Bone marrow smear — 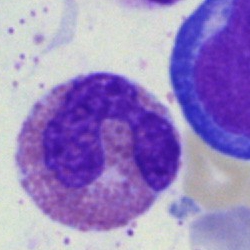
Showing an eosinophil.